Bone marrow smear: 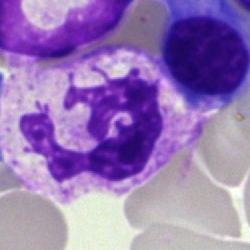

Morphology — neutrophil (segmented).